Peripheral blood smear · Romanowsky stain:
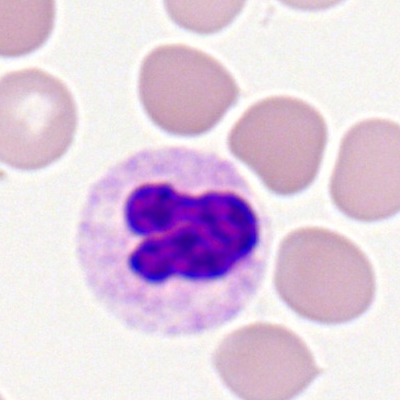Neutrophil (segmented).